Bone marrow smear: 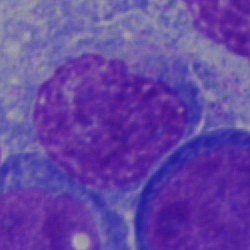
The morphological class is blast cell.